May-Grünwald-Giemsa stain. Bone marrow smear — 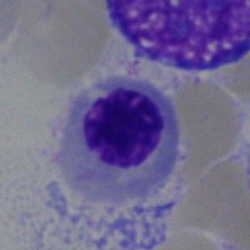
Morphology consistent with a nucleated red blood cell.